Bone marrow aspirate smear — 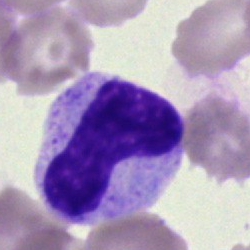 Morphology consistent with a band-form neutrophil.